Bone marrow aspirate smear.
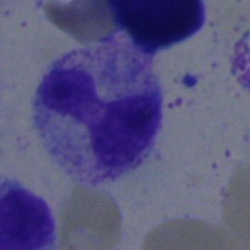Cell type = polymorphonuclear neutrophil.